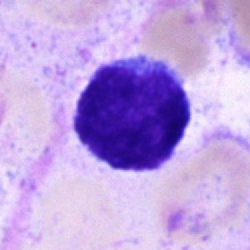 Q: What is the morphological classification of this cell?
A: It is a blast.